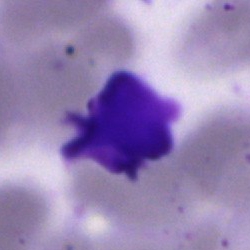

Showing an artifact.